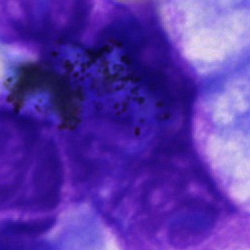Q: What type of cell is this?
A: A cell not matching the other categories.